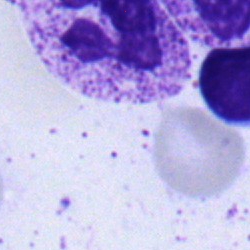 Q: What is shown here?
A: Neutrophil (segmented).